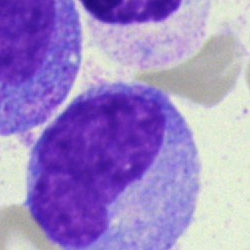
Single-cell crop from a bone marrow smear: monocyte.